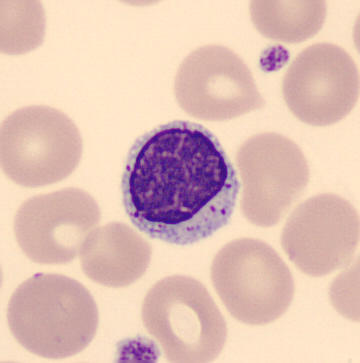 Classification: lymphocyte.

Preparation: Peripheral blood film.